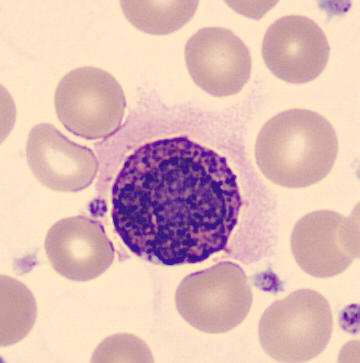

Specimen: peripheral blood smear.
Cell: basophil.